Bone marrow smear — 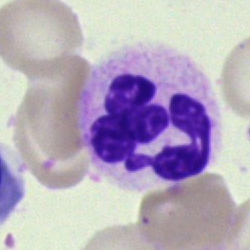Morphological class: polymorphonuclear neutrophil.